Field centered on one cell. Bone marrow smear — 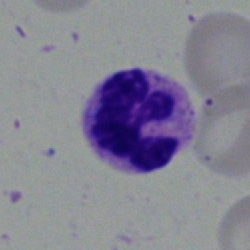
Polymorphonuclear neutrophil.